Bone marrow smear.
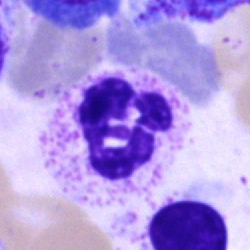 The cell shown is a polymorphonuclear neutrophil.